Peripheral blood smear — 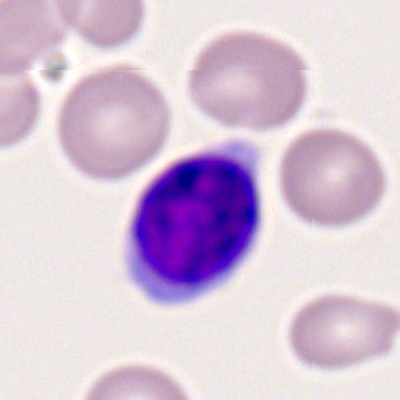Q: Identify the cell.
A: A typical lymphocyte.